Bone marrow aspirate smear
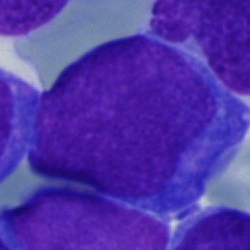
A blast.